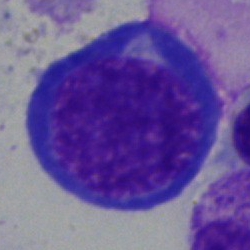

Single-cell crop from a bone marrow smear: erythroblast.